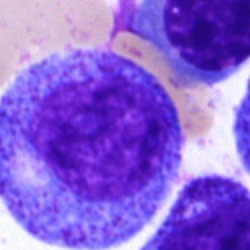Q: What cell is this?
A: A progranulocyte.